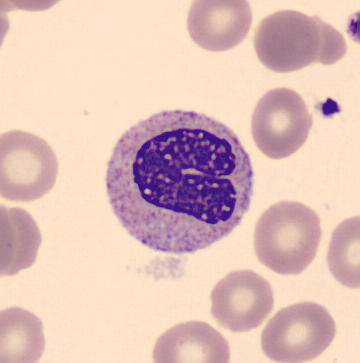
Peripheral blood smear showing a neutrophil (band).